May-Grünwald-Giemsa stain; bone marrow aspirate smear; 40× oil immersion.
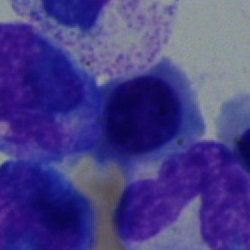Cell at the center identified as a normoblast.